Image size 400×400 · peripheral blood smear — 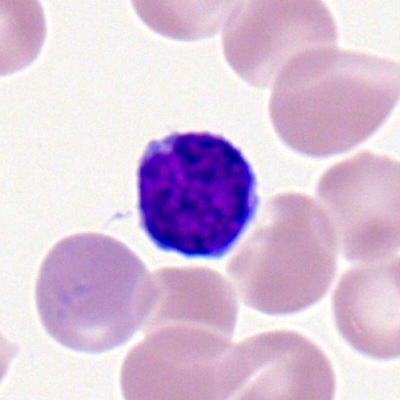 Morphology — typical lymphocyte.